40× oil immersion · bone marrow aspirate smear: 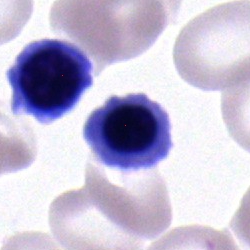
Q: What is shown here?
A: It is an erythroblast.